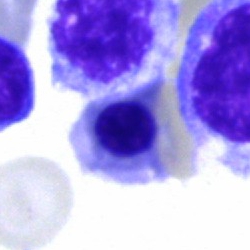
Bone marrow smear showing a normoblast.